Bone marrow smear:
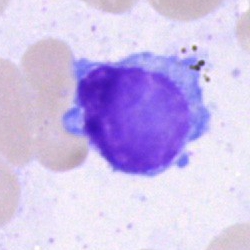 Q: Which cell type is shown here?
A: Lymphocyte.